Field centered on one cell · bone marrow smear · MGG-stained
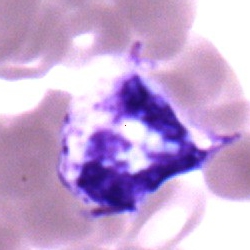 This is a polymorphonuclear neutrophil.